Bone marrow smear
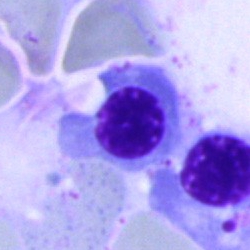
Q: What cell is this?
A: It is a nucleated red cell.